Peripheral blood smear · 100× oil immersion, 14.14 px/µm
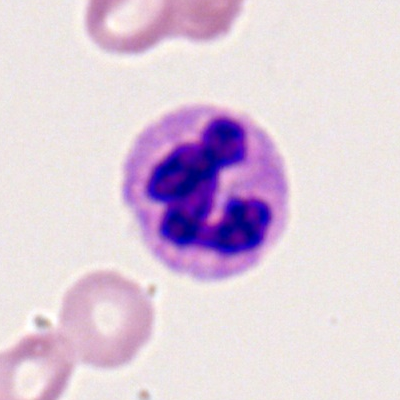

Q: What type of cell is this?
A: A polymorphonuclear neutrophil.